Peripheral blood smear: 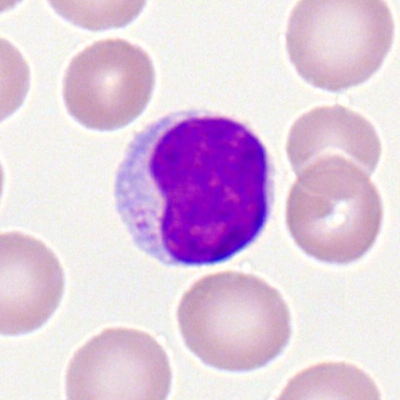 Specimen: peripheral blood film.
Cell: typical lymphocyte.
Lineage: lymphoid.